Bone marrow smear: 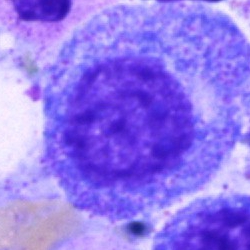 {"cell_type": "promyelocyte"}